Single-cell crop. Bone marrow smear.
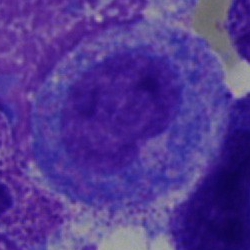
The cell shown is a progranulocyte.